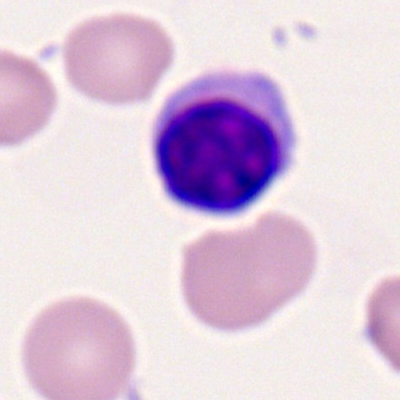Morphological class — typical lymphocyte.